Bone marrow aspirate smear — 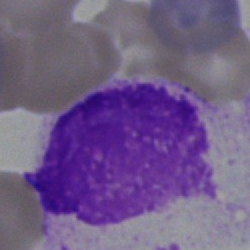Morphology consistent with an artefact.